Peripheral blood smear
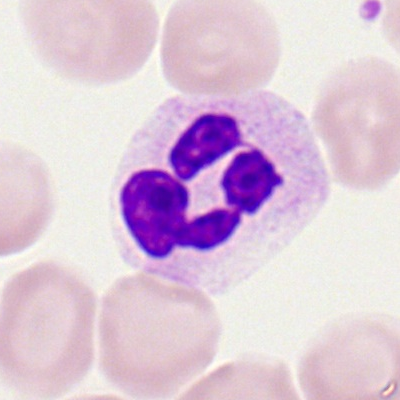

The cell is neutrophil (segmented).